May-Grünwald-Giemsa/Pappenheim stain. Brightfield microscopy, 40× oil immersion. Bone marrow aspirate smear: 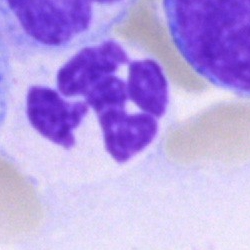
Q: Which cell type is shown here?
A: This is a polymorphonuclear neutrophil.